Bone marrow smear; May-Grünwald-Giemsa stain.
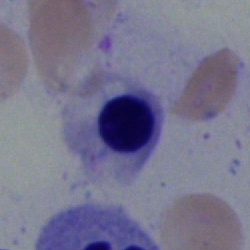 A normoblast.